Bone marrow aspirate smear
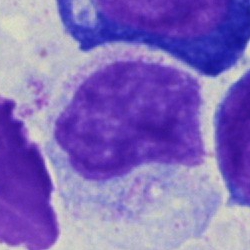

A myelocyte.